Bone marrow smear. May-Grünwald-Giemsa/Pappenheim stain — 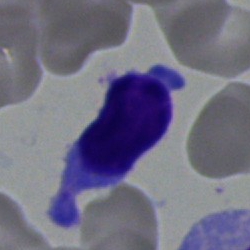

Showing a lymphocyte.